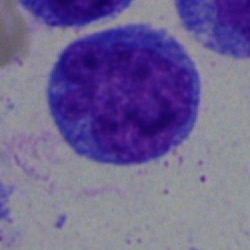

Impression → blast cell.